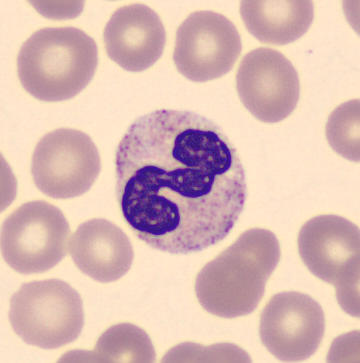
Specimen: peripheral blood smear.
Classification: segmented neutrophil.
Lineage: myeloid.